Bone marrow smear — 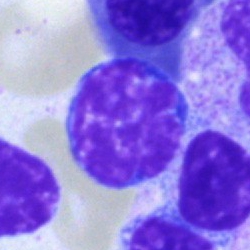Q: What type of cell is this?
A: This is a lymphocyte.